Peripheral blood smear; 100× oil immersion, 14.14 px/µm — 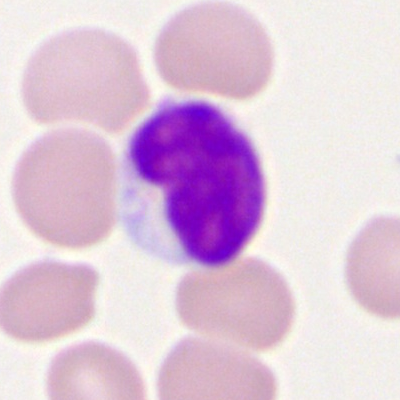
The cell shown is a lymphocyte.